Brightfield, 40× oil-immersion objective; May-Grünwald-Giemsa stain; bone marrow aspirate smear — 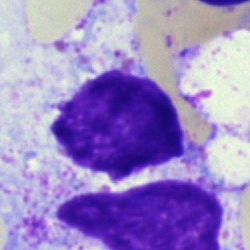
Q: What is shown here?
A: Artefact.